Bone marrow aspirate smear:
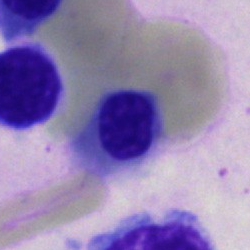 Q: What type of cell is this?
A: An erythroblast.